40× oil immersion; 250 by 250 pixels; bone marrow aspirate smear:
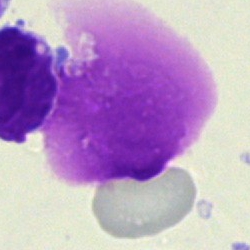An artefact.